Bone marrow smear. Single-cell crop.
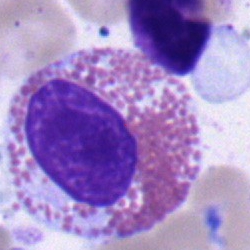

Eosinophilic granulocyte.